Bone marrow aspirate smear: 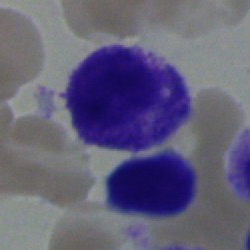
Specimen: bone marrow aspirate smear.
Classification: plasmacyte.
Lineage: lymphoid.